Bone marrow smear: 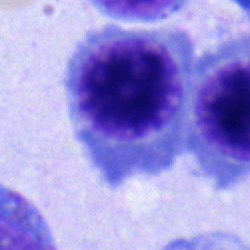
A normoblast.